Bone marrow aspirate smear · cell of interest centered in the field
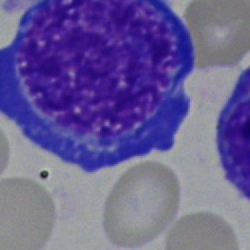

Specimen: bone marrow aspirate smear.
Cell type: proerythroblast.
Lineage: erythroid.